40× oil immersion · bone marrow aspirate smear — 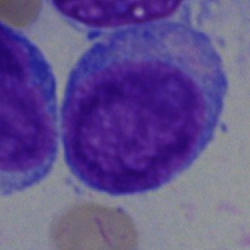

Specimen: bone marrow aspirate smear.
Cell: blast cell.